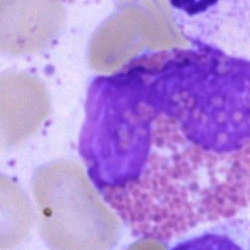

Single-cell crop from a bone marrow smear: eosinophil.